Bone marrow smear; brightfield, 40× oil-immersion objective; cropped around one cell: 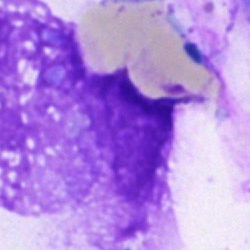

Artefact.